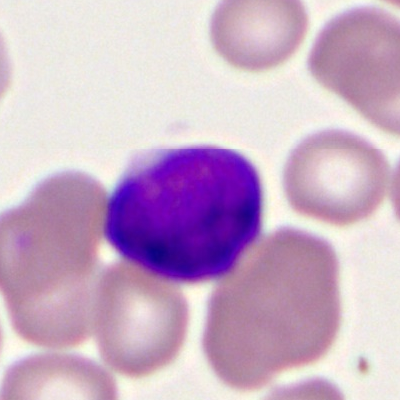

Q: What cell is this?
A: A myeloid blast.